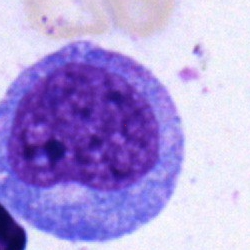Impression → promyelocyte.